Brightfield, 100× oil-immersion objective; peripheral blood film.
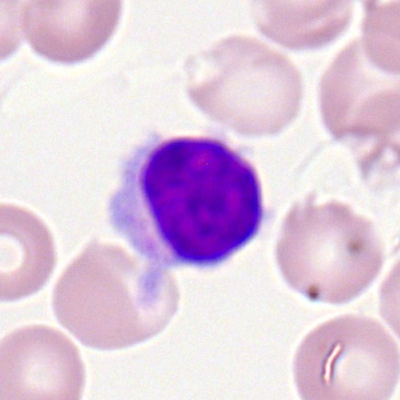Morphological class — typical lymphocyte.